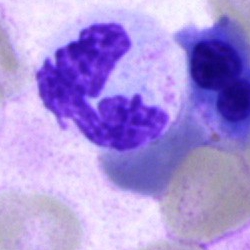Morphological class — polymorphonuclear neutrophil.